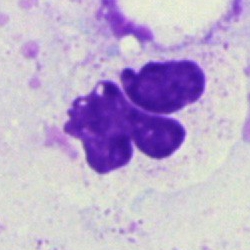 Cell type — artefact.